Bone marrow smear — 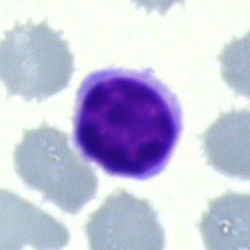

Showing a lymphocyte.